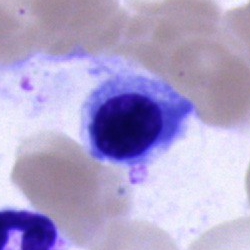 This is a normoblast.